Brightfield microscopy, 40× oil immersion; bone marrow aspirate smear — 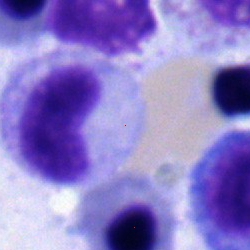Q: Which cell type is shown here?
A: This is a metamyelocyte.